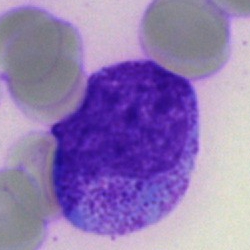 {"cell_type": "myelocyte", "lineage": "myeloid"}